Pappenheim-stained · bone marrow aspirate smear: 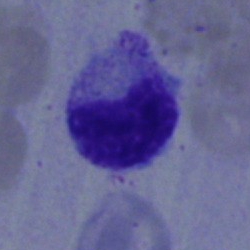 This is a metamyelocyte.